Bone marrow aspirate smear
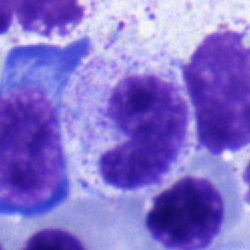 Specimen: bone marrow aspirate smear.
Classification: stab cell.